Bone marrow aspirate smear; Pappenheim-stained: 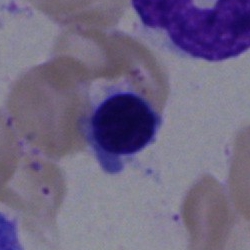

Specimen: bone marrow smear.
Morphological class: nucleated red blood cell.
Lineage: erythroid.